Bone marrow smear: 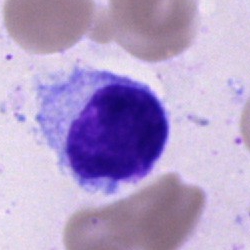 Classification: lymphocyte.